Brightfield, 100× oil-immersion objective · 400×400 · peripheral blood film.
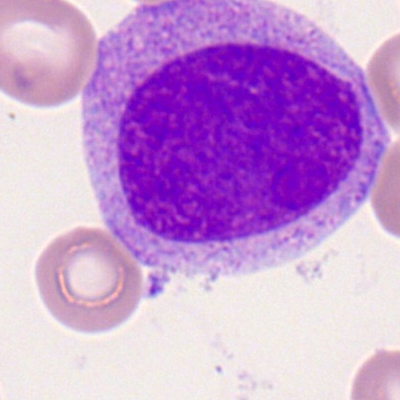The classification is myeloblast.